Bone marrow smear: 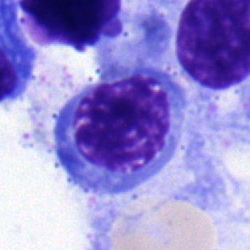Morphology consistent with a nucleated red blood cell.